Bone marrow smear.
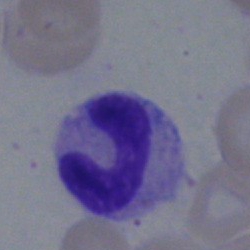
Polymorphonuclear neutrophil.